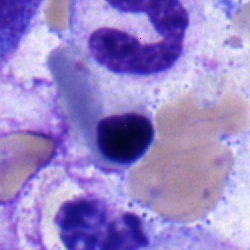
Specimen: bone marrow aspirate smear.
Classification: nucleated red blood cell.
Lineage: erythroid.